May-Grünwald-Giemsa/Pappenheim stain. Bone marrow smear — 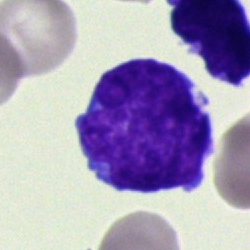 Blast cell.